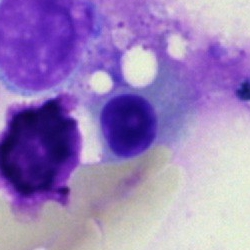

Single-cell crop from a bone marrow smear: nucleated red cell.